Bone marrow aspirate smear: 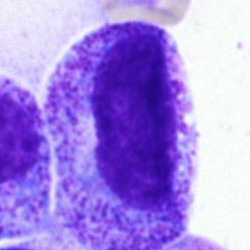
Q: Which cell type is shown here?
A: This is a promyelocyte.